Cell of interest centered in the field · bone marrow aspirate smear — 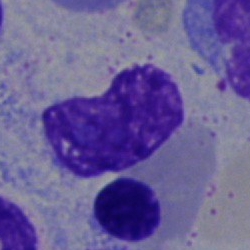

A neutrophil (band).